Bone marrow smear: 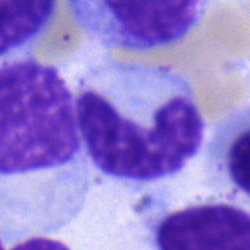 Impression — stab cell.